Bone marrow smear; 250 by 250 pixels.
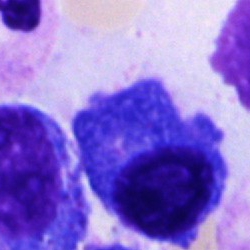Plasmacyte.